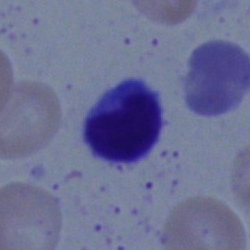
The cell type is lymphocyte.